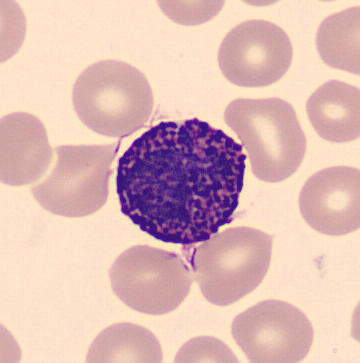

{"cell_type": "basophilic granulocyte"}